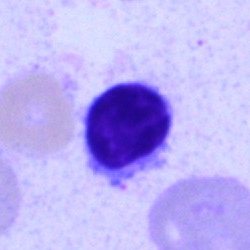 {"cell_type": "lymphocyte", "lineage": "lymphoid"}